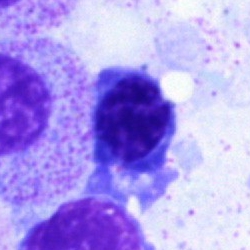Cell at the center identified as a normoblast.